Bone marrow smear · brightfield, 40× oil-immersion objective: 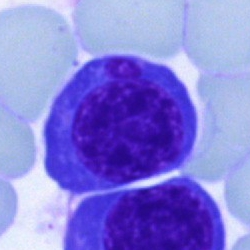
The morphological class is nucleated red blood cell.